Bone marrow aspirate smear. May-Grünwald-Giemsa stain — 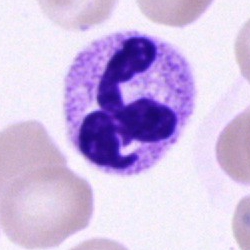A polymorphonuclear neutrophil.